Bone marrow smear:
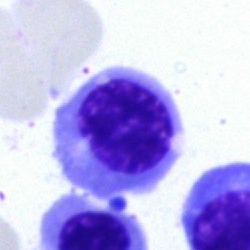Q: Which cell type is shown here?
A: A nucleated red cell.